Bone marrow smear. MGG-stained: 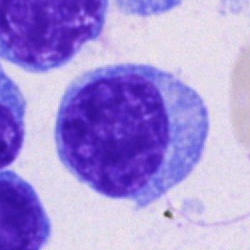Morphology → plasmacyte.